40× objective, oil immersion; 250 by 250 pixels; bone marrow smear.
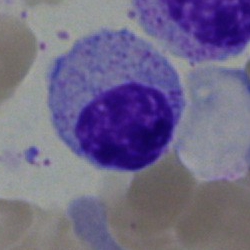 Morphology — myelocyte.